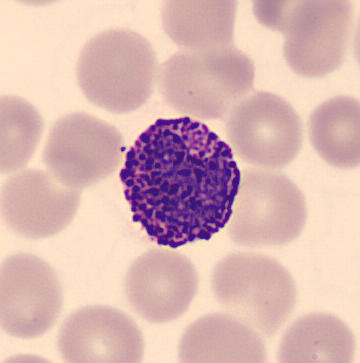
Specimen: peripheral blood film.
Morphological class: basophil.
Lineage: myeloid.